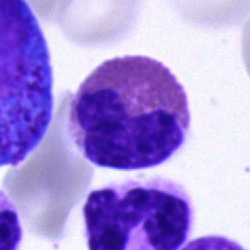 Bone marrow aspirate smear, cell at the center — eosinophil.